Bone marrow aspirate smear — 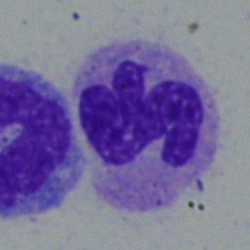
Cell at the center identified as a neutrophil (segmented).